May-Grünwald-Giemsa stain. Field centered on one cell. Bone marrow aspirate smear.
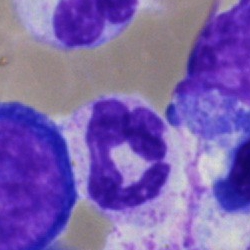 Morphological class = segmented neutrophil.